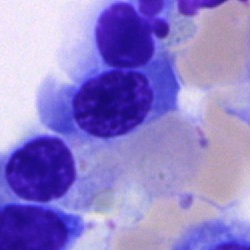 Showing a nucleated red cell.